Bone marrow aspirate smear: 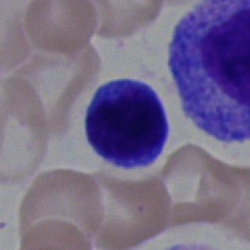The classification is lymphocyte.